Bone marrow smear
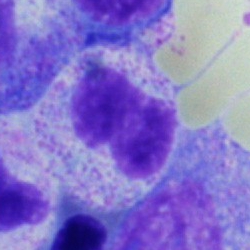
Specimen: bone marrow smear.
Morphological class: band-form neutrophil.